Bone marrow aspirate smear — 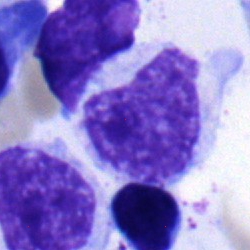

The cell type is myelocyte.